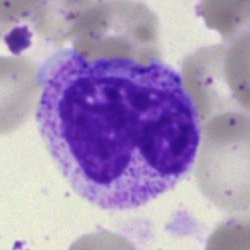Cell at the center identified as a neutrophil (band).